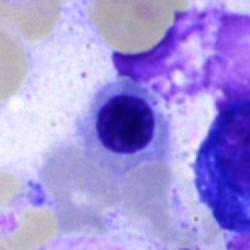
Q: What is shown here?
A: Normoblast.